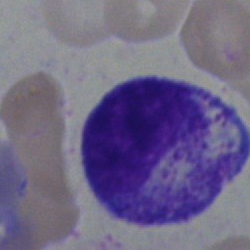
Specimen: bone marrow aspirate smear.
Classification: myelocyte.
Lineage: myeloid.